Bone marrow aspirate smear
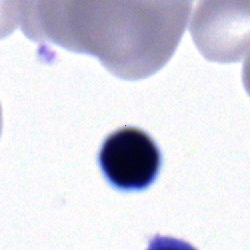 Q: What is the morphological classification of this cell?
A: It is a lymphocyte.